Brightfield, 40× oil-immersion objective · bone marrow aspirate smear — 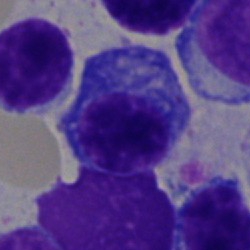

Cell: plasmacyte.